Bone marrow smear — 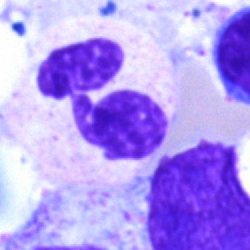

Showing a segmented neutrophil.